Bone marrow aspirate smear:
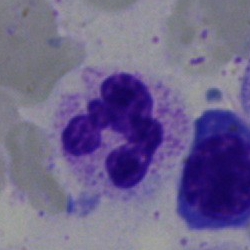

{"cell_type": "segmented neutrophil", "lineage": "myeloid"}